Bone marrow aspirate smear.
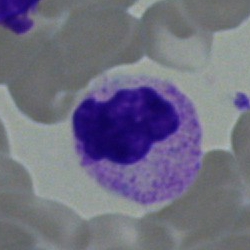
Segmented neutrophil.